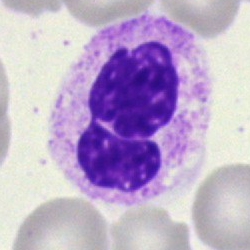
Q: What cell is this?
A: It is a neutrophil (segmented).